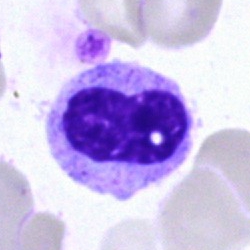

Classification: band neutrophil.